Peripheral blood film · 100× oil immersion, 14.14 px/µm — 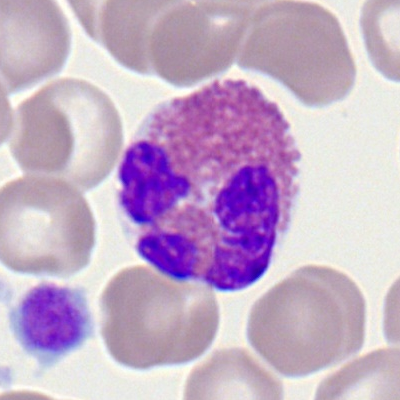

Cell type: eosinophilic granulocyte.